May-Grünwald-Giemsa/Pappenheim stain; bone marrow aspirate smear; image size 250×250
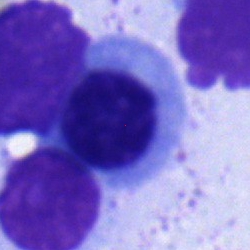

Cell = erythroblast.